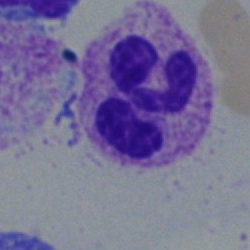This is a segmented neutrophil.